Bone marrow aspirate smear; May-Grünwald-Giemsa stain
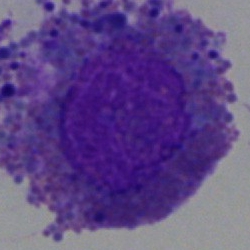The cell shown is an eosinophilic granulocyte.